Pappenheim-stained · bone marrow aspirate smear.
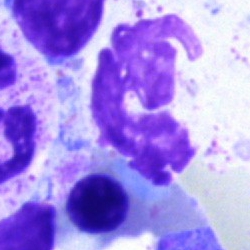
The cell is artefact.